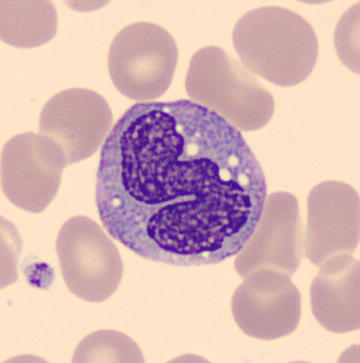

{"cell_type": "monocyte", "lineage": "myeloid"}
Peripheral blood smear.